Bone marrow aspirate smear
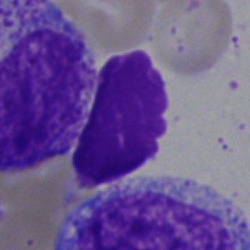
Artifact.